Bone marrow smear · MGG-stained · 250×250 px.
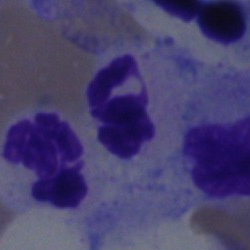Q: Which cell type is shown here?
A: It is a polymorphonuclear neutrophil.